Bone marrow aspirate smear:
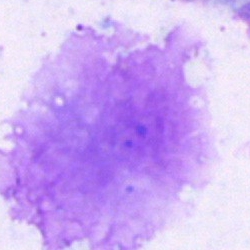 Showing an artifact.